250×250. Bone marrow aspirate smear: 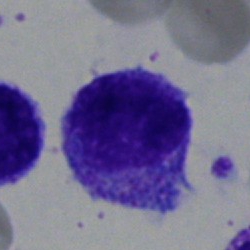Morphological class — progranulocyte.